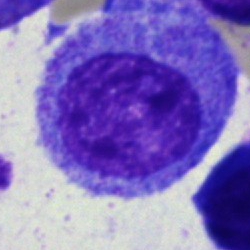

Impression → promyelocyte.